Bone marrow aspirate smear — 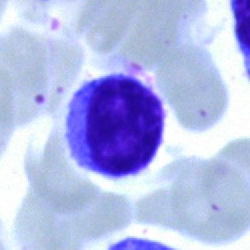
The morphological class is lymphocyte.